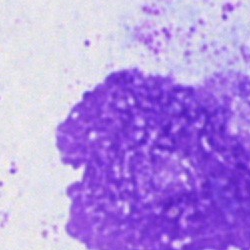

{"cell_type": "artefact"}